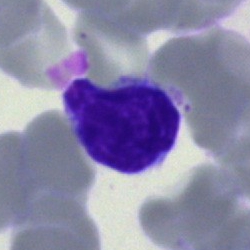
Q: What type of cell is this?
A: A lymphocyte.